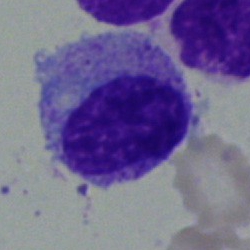Cell at the center identified as a myelocyte.